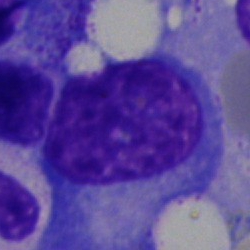

Cell: plasma cell.